100× oil immersion, 14.14 px/µm. Peripheral blood smear — 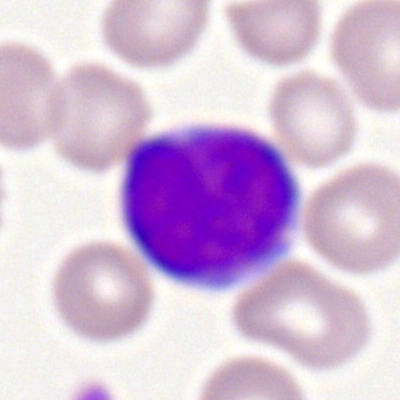
Morphology → myeloid blast.